Cropped around one cell · peripheral blood film
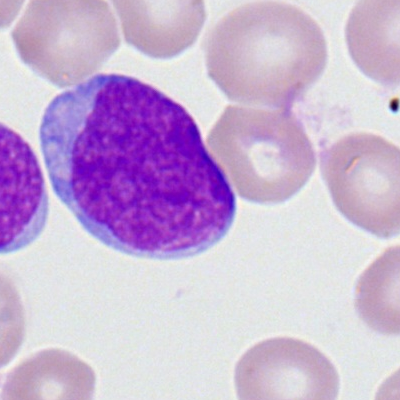
Cell: myeloid blast.